Single-cell crop · 40× objective, oil immersion · bone marrow aspirate smear
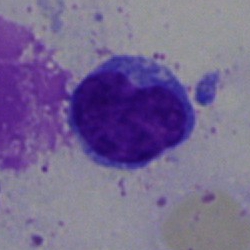The cell shown is a lymphocyte.